Bone marrow aspirate smear: 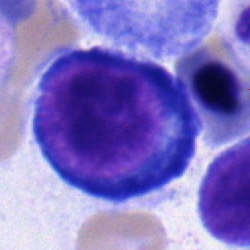
Pronormoblast.